Image size 250×250 · bone marrow aspirate smear
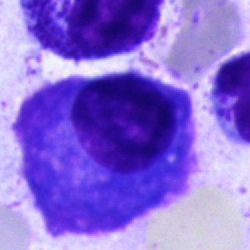
Cell type — plasmacyte.